Bone marrow smear — 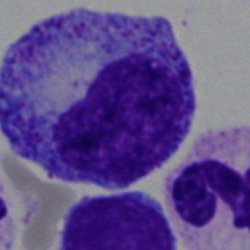 Specimen: bone marrow aspirate smear.
Cell: progranulocyte.
Lineage: myeloid.